Bone marrow aspirate smear: 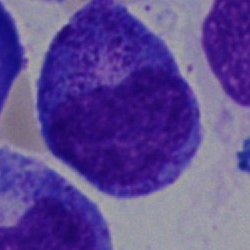Q: Identify the cell.
A: Progranulocyte.